Bone marrow aspirate smear. MGG-stained — 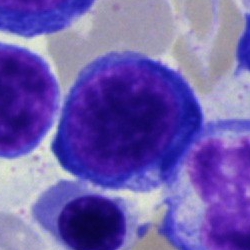
Q: What cell is this?
A: Normoblast.